Bone marrow smear · single-cell crop — 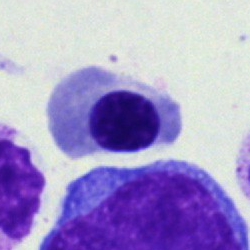

Cell: nucleated red blood cell.